Bone marrow aspirate smear. MGG-stained.
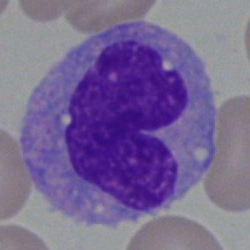Cell type — monocyte.